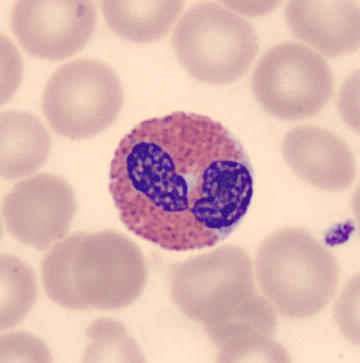

Q: What is shown here?
A: It is an eosinophilic granulocyte.

Peripheral blood film; MGG-stained.